Bone marrow smear; field centered on one cell; May-Grünwald-Giemsa/Pappenheim stain — 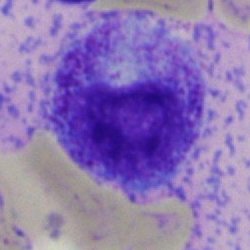A myelocyte.